Bone marrow aspirate smear
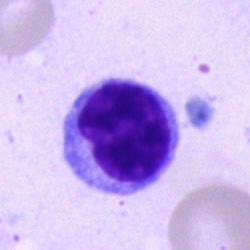
Classification = lymphocyte.